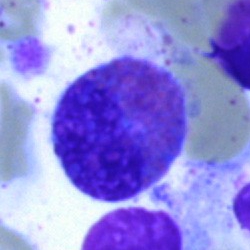
Specimen: bone marrow aspirate smear.
Cell type: eosinophil.